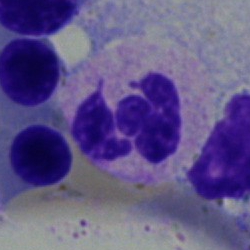Bone marrow aspirate smear, cell at the center — polymorphonuclear neutrophil.